Bone marrow smear: 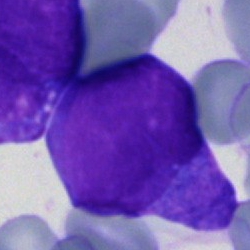The cell is blast cell.